Bone marrow aspirate smear: 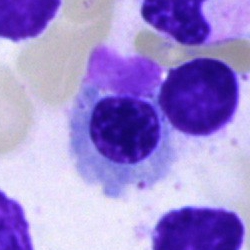

Morphological class — normoblast.